Bone marrow aspirate smear:
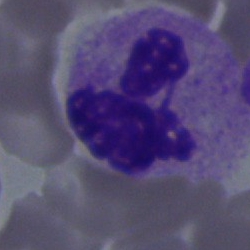
This is a polymorphonuclear neutrophil.